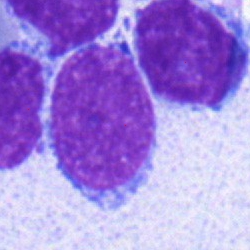 Cell at the center identified as a lymphocyte.